Bone marrow smear
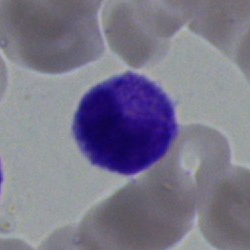

Q: What type of cell is this?
A: It is a polymorphonuclear neutrophil.